Bone marrow smear. May-Grünwald-Giemsa stain
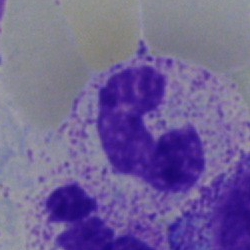
Morphology consistent with a band-form neutrophil.